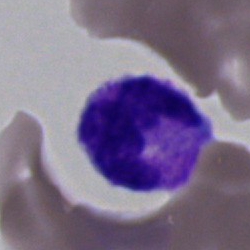 The cell shown is a polymorphonuclear neutrophil.